Bone marrow smear — 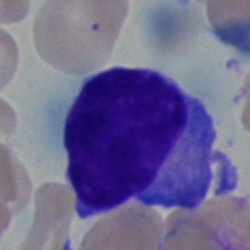 Cell at the center identified as a plasmacyte.